Bone marrow aspirate smear:
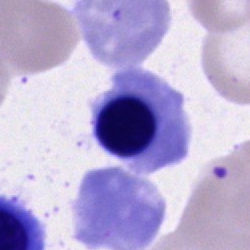Specimen: bone marrow aspirate smear.
Cell: nucleated red cell.